Bone marrow aspirate smear — 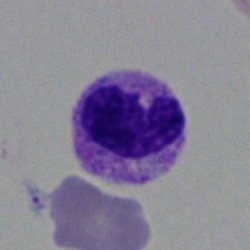Specimen: bone marrow aspirate smear.
Cell: segmented neutrophil.